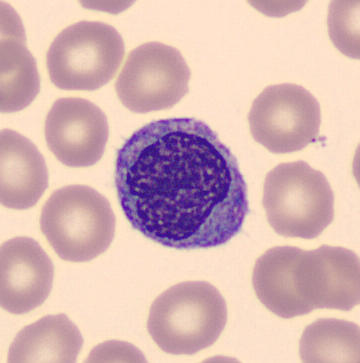
Cell — monocyte.